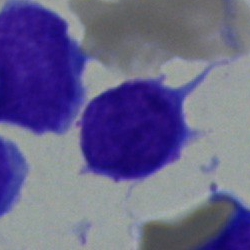
Single-cell crop from a bone marrow smear: lymphocyte.